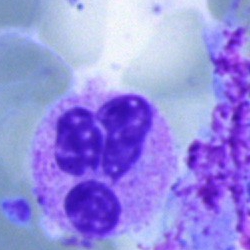 Q: Identify the cell.
A: It is a neutrophil (segmented).